Bone marrow smear:
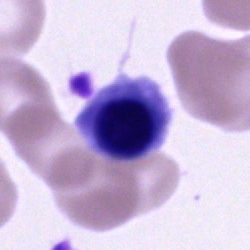 Cell type = erythroblast.